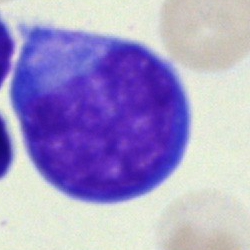

Single-cell crop from a bone marrow smear: blast cell.